Bone marrow smear.
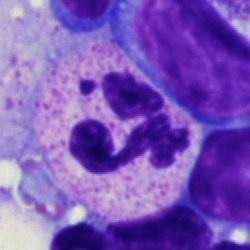 Cell: polymorphonuclear neutrophil.